Bone marrow smear: 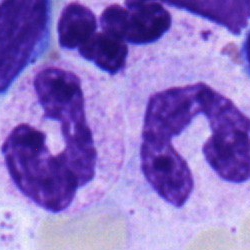The cell is neutrophil (segmented).